Bone marrow aspirate smear
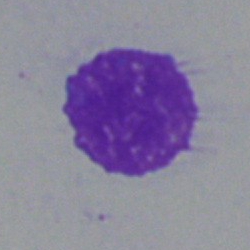

This is an artefact.